250×250 px · bone marrow aspirate smear
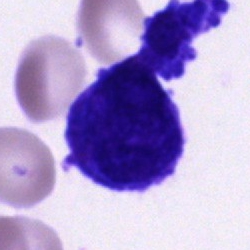Q: What type of cell is this?
A: Unidentifiable cell.